Bone marrow aspirate smear · cropped around one cell:
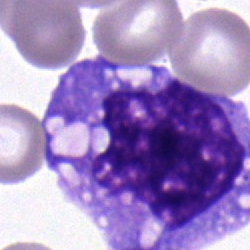 Q: Identify the cell.
A: This is a monocyte.